Bone marrow aspirate smear.
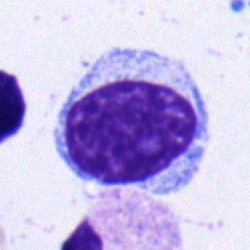
Cell — lymphocyte.